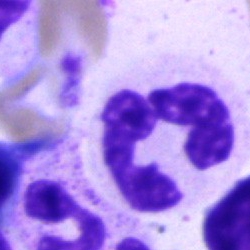A neutrophil (segmented) on a bone marrow smear.